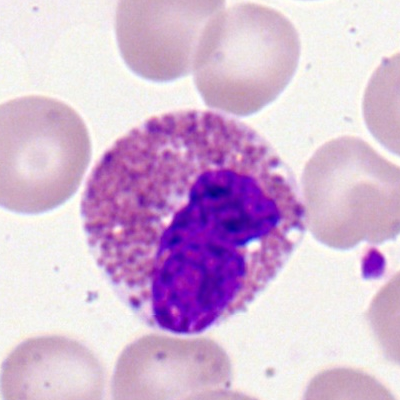Peripheral blood smear showing an eosinophilic granulocyte.